Bone marrow aspirate smear.
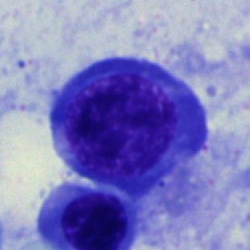The cell shown is a normoblast.